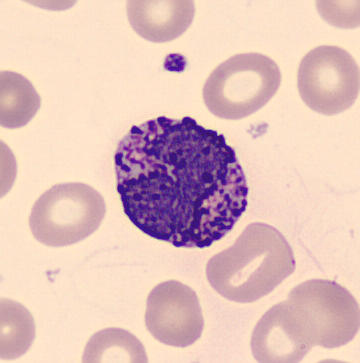
Cell type — basophilic granulocyte.
Peripheral blood smear.